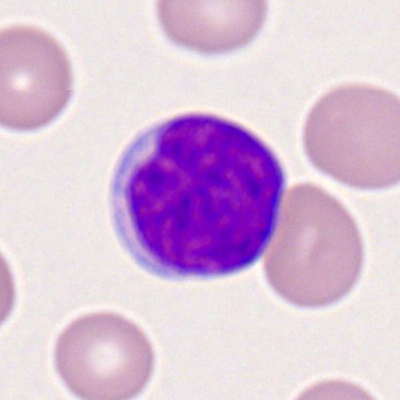 This is a typical lymphocyte.